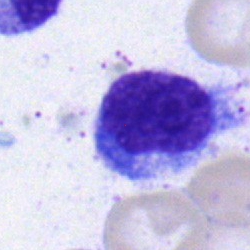 Impression → lymphocyte.